Bone marrow aspirate smear
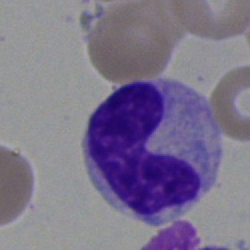
Showing a stab cell.